MGG-stained; bone marrow aspirate smear
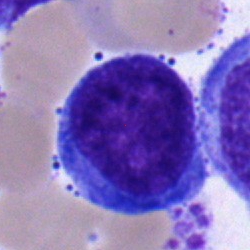Q: What type of cell is this?
A: Blast cell.